Bone marrow aspirate smear:
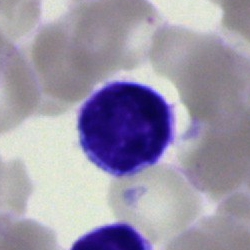 {"cell_type": "lymphocyte", "lineage": "lymphoid"}